Bone marrow smear:
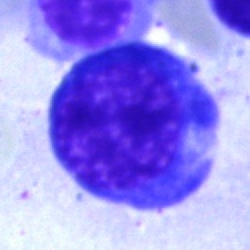
The morphological class is nucleated red cell.